250×250 px. Bone marrow smear. May-Grünwald-Giemsa stain:
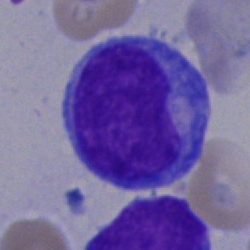 Cell = blast cell.